Bone marrow aspirate smear:
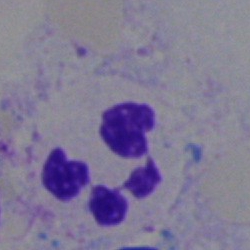 Specimen: bone marrow smear.
Classification: polymorphonuclear neutrophil.
Lineage: myeloid.